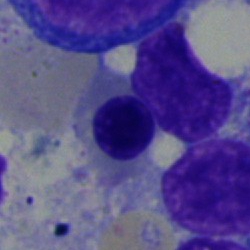 Cell type — normoblast.